Peripheral blood smear: 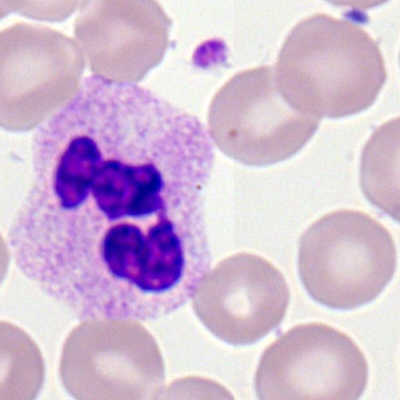 Classification: segmented neutrophil.